Bone marrow aspirate smear.
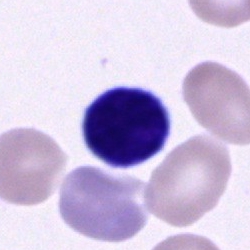

Q: What cell is this?
A: This is a lymphocyte.